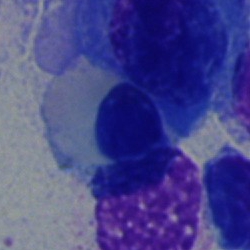

Cell at the center identified as a normoblast.